Field centered on one cell; bone marrow smear.
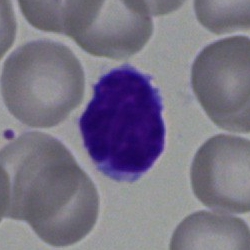

The cell is lymphocyte.